Bone marrow aspirate smear. Cropped around one cell. Pappenheim-stained.
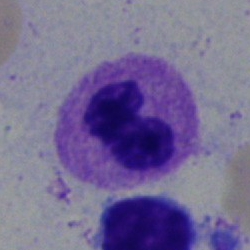
Q: What cell is this?
A: It is a segmented neutrophil.